250 by 250 pixels · 40× objective, oil immersion · bone marrow smear — 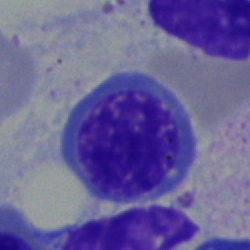
The morphological class is nucleated red blood cell.